M8 digital microscope (Precipoint), 100× oil immersion; peripheral blood smear — 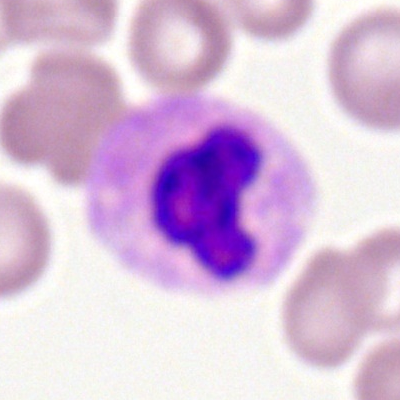A neutrophil (segmented).